May-Grünwald-Giemsa/Pappenheim stain · bone marrow aspirate smear — 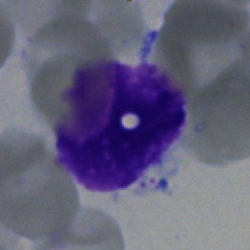Morphology — artifact.